Bone marrow smear.
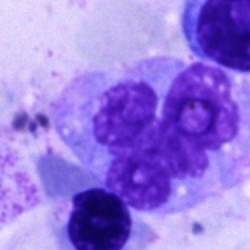The cell shown is a monocyte.